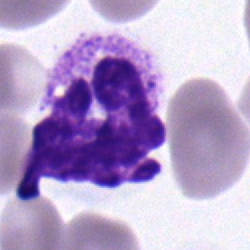Q: Identify the cell.
A: This is a segmented neutrophil.